Pappenheim-stained; cell of interest centered in the field; bone marrow smear: 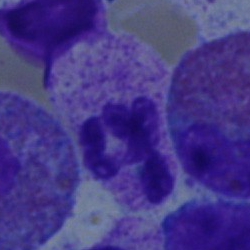Cell type — segmented neutrophil.